Bone marrow smear: 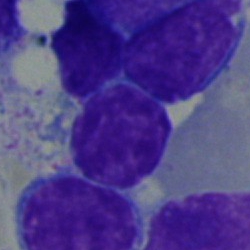 The cell type is lymphocyte.